Peripheral blood film: 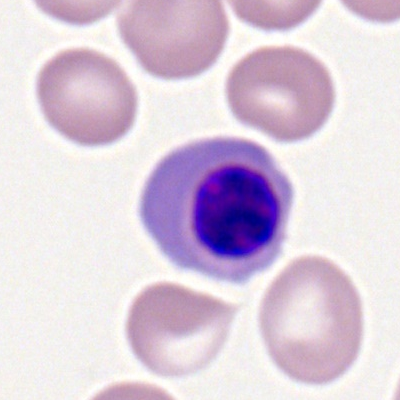 Cell at the center identified as a normoblast.